Bone marrow aspirate smear:
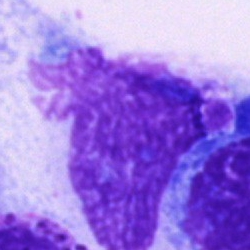

Artifact.